Bone marrow smear · May-Grünwald-Giemsa/Pappenheim stain · single-cell crop — 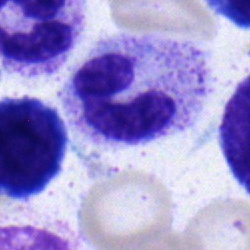
Q: What is the morphological classification of this cell?
A: A neutrophil (band).